Peripheral blood smear. 400 by 400 pixels. Romanowsky-stained.
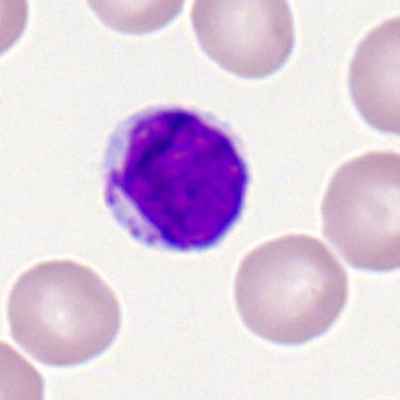

Morphological class = typical lymphocyte.